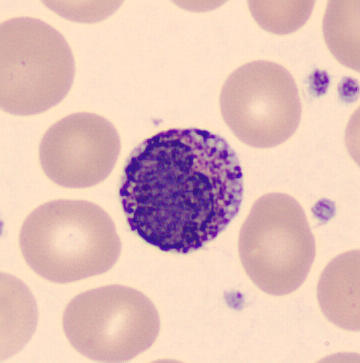

Peripheral blood smear showing a basophilic granulocyte.